Field centered on one cell; bone marrow smear — 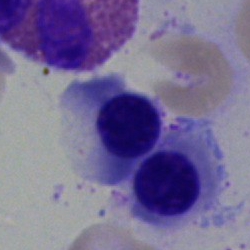
Morphology → nucleated red blood cell.